Bone marrow aspirate smear. Single-cell crop — 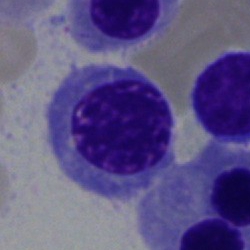
Q: What is the morphological classification of this cell?
A: This is an erythroblast.